Bone marrow smear; image size 250×250.
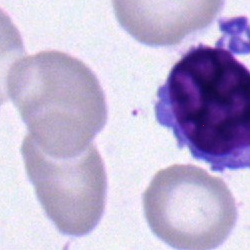
Morphology consistent with a plasmacyte.